Bone marrow smear: 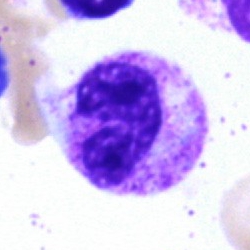
Morphological class: neutrophil (band).